Bone marrow aspirate smear. 250 by 250 pixels
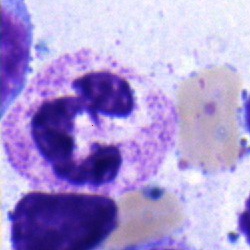 Q: Identify the cell.
A: A myelocyte.